Bone marrow aspirate smear — 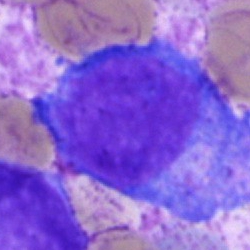
Q: What type of cell is this?
A: It is a blast cell.